Bone marrow smear; 40× objective, oil immersion
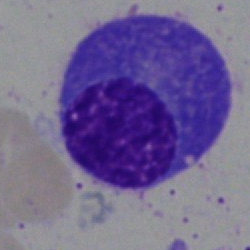Specimen: bone marrow aspirate smear.
Classification: plasma cell.
Lineage: lymphoid.